Brightfield microscopy, 40× oil immersion. Bone marrow aspirate smear
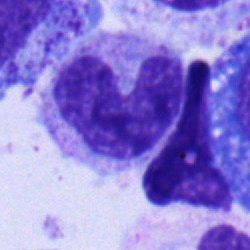 The cell shown is a band-form neutrophil.